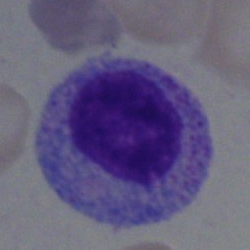Cell: myelocyte.